Bone marrow aspirate smear:
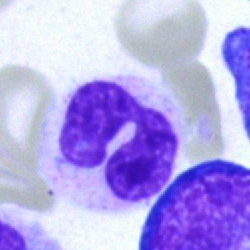
Q: What is the morphological classification of this cell?
A: This is a neutrophil (segmented).